Romanowsky-type stain. Peripheral blood smear
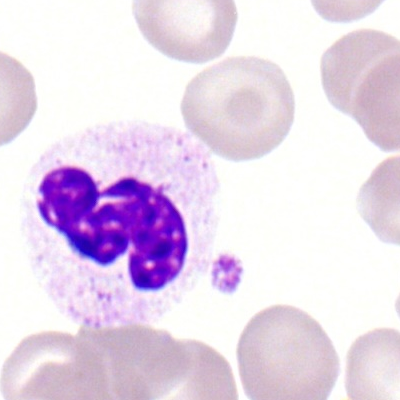

Impression → neutrophil (segmented).